Bone marrow smear
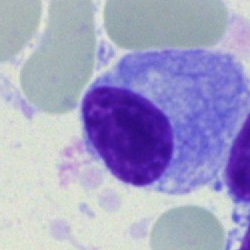
Morphology → plasma cell.